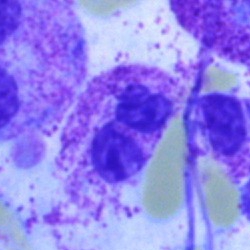
Morphological class = segmented neutrophil.